Bone marrow aspirate smear. Field centered on one cell. Brightfield, 40× oil-immersion objective:
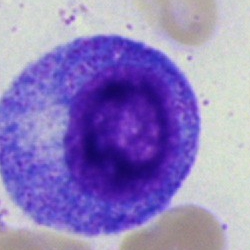 Impression — promyelocyte.